Bone marrow smear
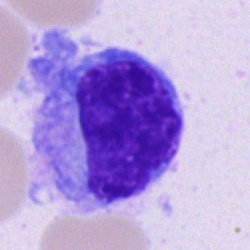

Showing a plasmacyte.